Bone marrow aspirate smear — 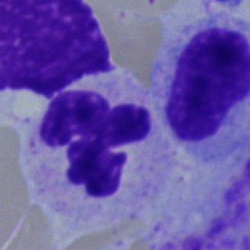
Q: What is the morphological classification of this cell?
A: This is a segmented neutrophil.